Peripheral blood smear
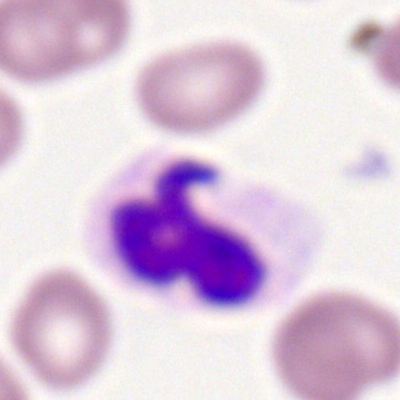 Impression — polymorphonuclear neutrophil.